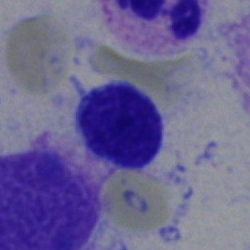
Q: What cell is this?
A: Lymphocyte.